40× oil immersion. Bone marrow aspirate smear
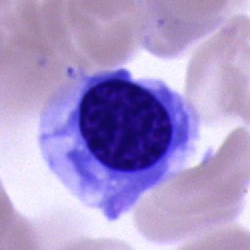 Cell type: erythroblast.